Field centered on one cell. Bone marrow aspirate smear:
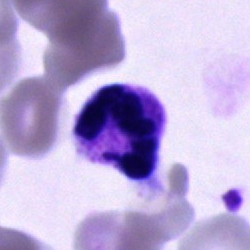
The cell is neutrophil (segmented).